Pappenheim-stained. Bone marrow aspirate smear. Brightfield microscopy, 40× oil immersion — 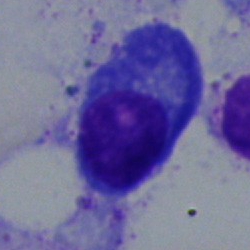
Classification: plasmacyte.